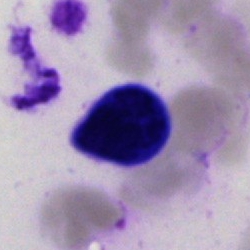

Single-cell crop from a bone marrow smear: lymphocyte.